Bone marrow aspirate smear: 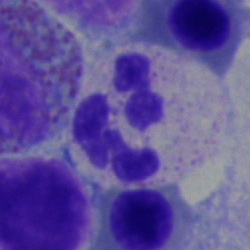 Cell type = neutrophil (segmented).